Bone marrow smear. 250×250:
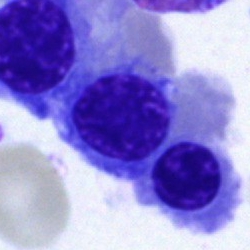 {"cell_type": "normoblast"}